Bone marrow smear. Image size 250×250
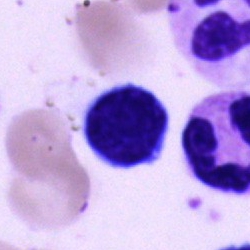

The cell shown is a lymphocyte.